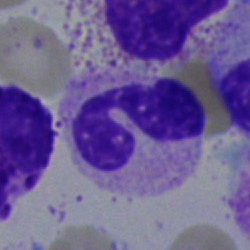

The cell type is segmented neutrophil.